Peripheral blood film: 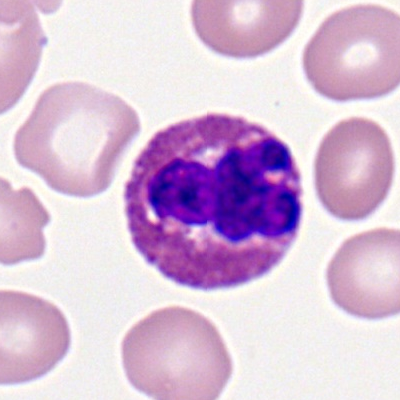Cell type: eosinophil.